250 by 250 pixels; bone marrow aspirate smear:
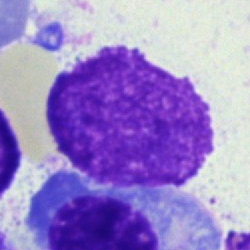 Morphology consistent with an artefact.